Peripheral blood smear.
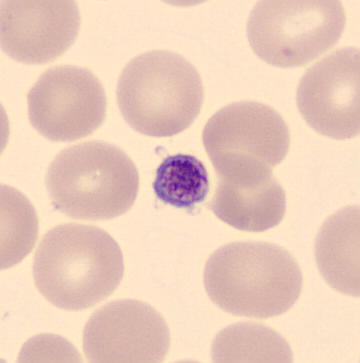

A platelet.